Bone marrow smear: 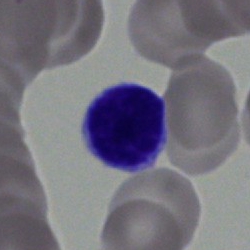The cell shown is a lymphocyte.